Romanowsky-stained · peripheral blood film — 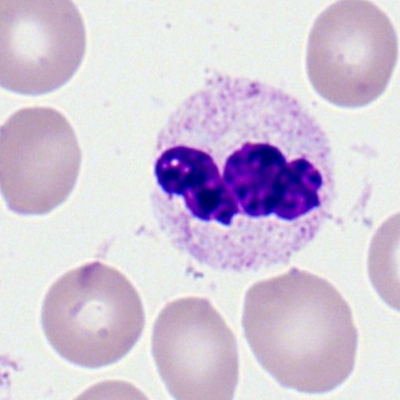 Showing a segmented neutrophil.